MGG-stained; bone marrow smear; 250×250 px.
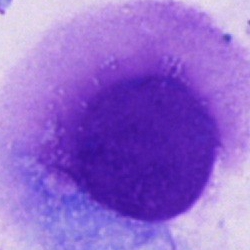 Specimen: bone marrow aspirate smear.
Classification: artefact.